Bone marrow smear:
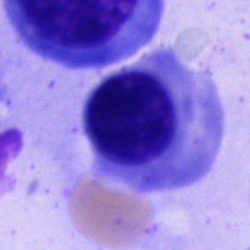

Q: What is shown here?
A: It is a nucleated red blood cell.